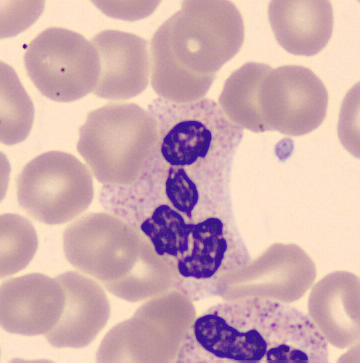
Specimen: peripheral blood smear.
Cell type: polymorphonuclear neutrophil.
Lineage: myeloid.